Bone marrow aspirate smear
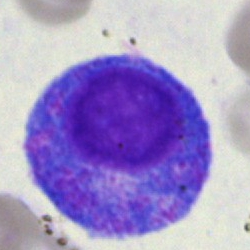

Classification: progranulocyte.